Bone marrow smear
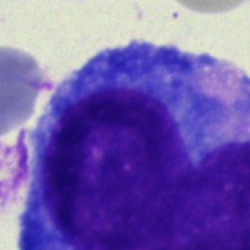

Classification — pronormoblast.